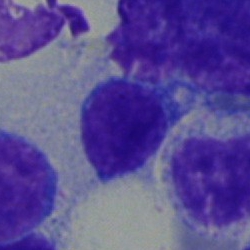

Cell at the center identified as a lymphocyte.